Peripheral blood smear · 100× objective, oil immersion
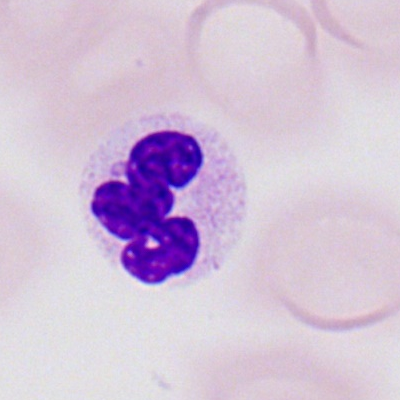
Cell at the center identified as a neutrophil (segmented).